Cell of interest centered in the field; peripheral blood smear: 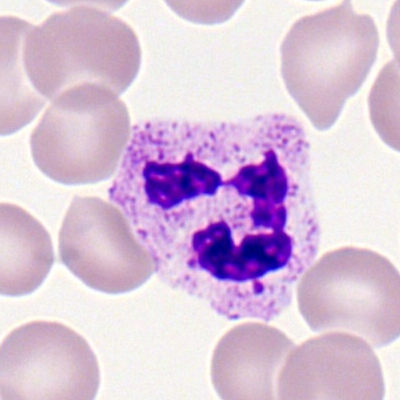

Specimen: peripheral blood smear.
Cell type: neutrophil (segmented).
Lineage: myeloid.